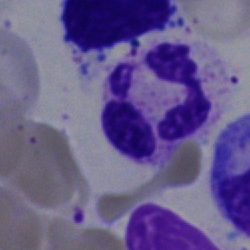
A neutrophil (segmented) on a bone marrow smear.